Bone marrow smear. Image size 250×250:
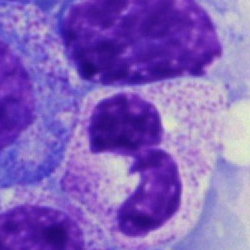

A polymorphonuclear neutrophil.